Bone marrow aspirate smear:
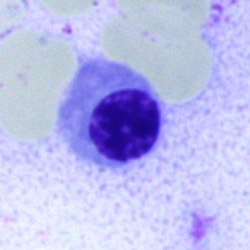

Cell — nucleated red cell.